Bone marrow aspirate smear
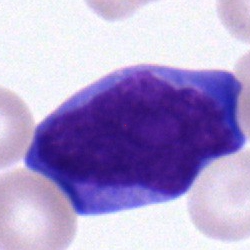The classification is blast.